Bone marrow aspirate smear:
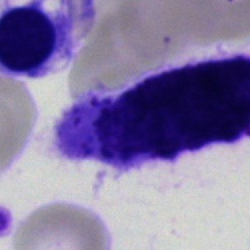 The classification is artefact.